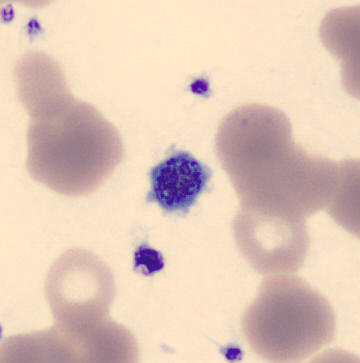
Q: What is this?
A: Platelet.

Image: Peripheral blood smear.